Bone marrow aspirate smear: 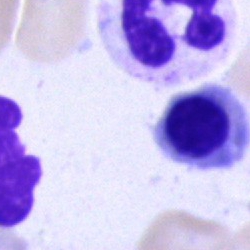Q: Identify the cell.
A: Nucleated red cell.